Bone marrow smear.
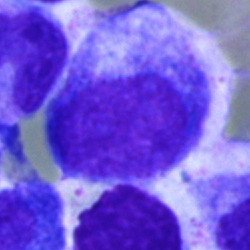
Q: What type of cell is this?
A: It is a promyelocyte.